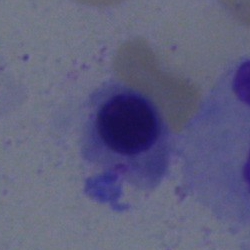Cell type — erythroblast.